MGG-stained; cropped around one cell; bone marrow smear
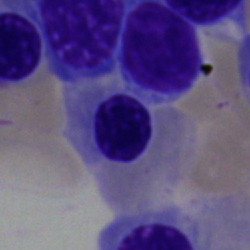The morphological class is erythroblast.